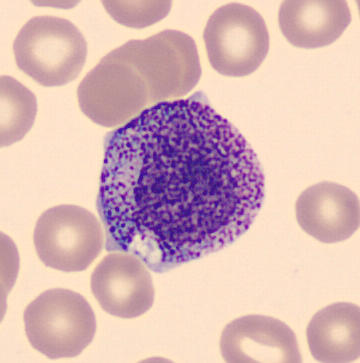

Cell type = progranulocyte.
Acquisition: 360 by 363 pixels; CellaVision DM96; peripheral blood film.